Cell of interest centered in the field · bone marrow aspirate smear — 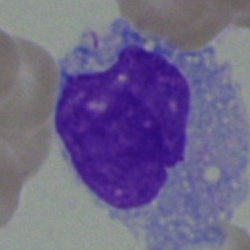

This is a monocyte.